Single-cell crop · brightfield microscopy, 40× oil immersion · bone marrow aspirate smear — 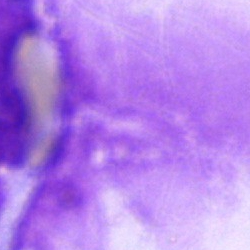

The morphological class is artifact.